Bone marrow smear · 250 by 250 pixels:
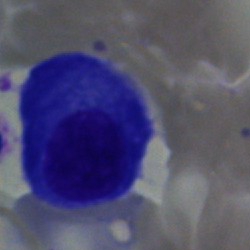

Showing a plasmacyte.